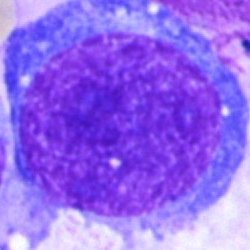 Specimen: bone marrow aspirate smear.
Cell type: promyelocyte.